Peripheral blood film. 100× oil immersion, 14.14 px/µm:
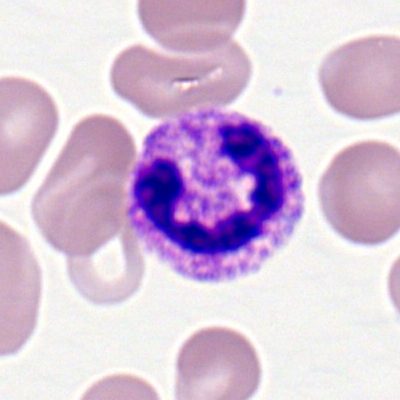 Specimen: peripheral blood film.
Morphological class: segmented neutrophil.
Lineage: myeloid.